Bone marrow smear; brightfield microscopy, 40× oil immersion — 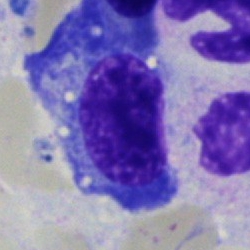 Classification = plasma cell.